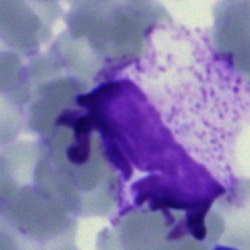 Morphology consistent with an artefact.